Bone marrow aspirate smear — 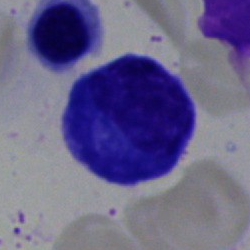Q: Which cell type is shown here?
A: This is a plasmacyte.